Bone marrow aspirate smear
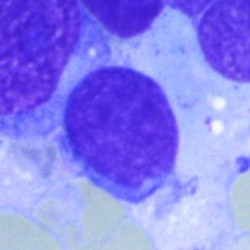 This is a blast.